Bone marrow smear · image size 250×250.
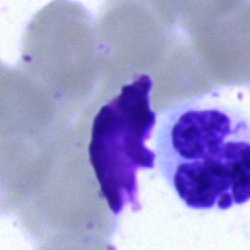Q: What is shown here?
A: An artifact.